Romanowsky-type stain · peripheral blood smear:
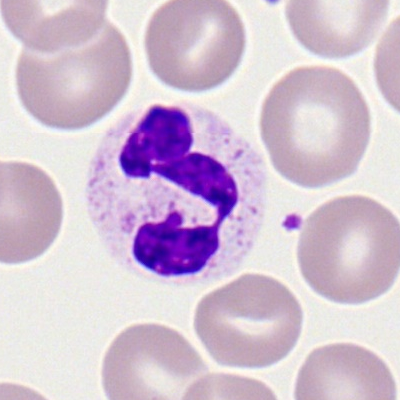 The cell shown is a polymorphonuclear neutrophil.